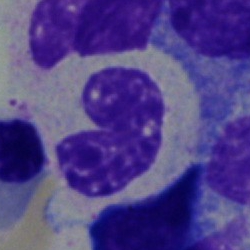Specimen: bone marrow smear.
Classification: band neutrophil.